Brightfield, 40× oil-immersion objective · bone marrow smear — 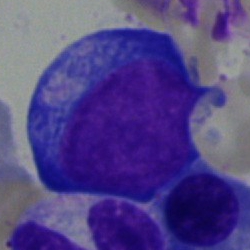

Specimen: bone marrow aspirate smear.
Classification: pronormoblast.
Lineage: erythroid.